250×250 · bone marrow aspirate smear · 40× oil immersion: 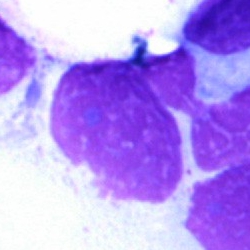Morphological class: artefact.